Peripheral blood smear. 400 by 400 pixels. Cell of interest centered in the field:
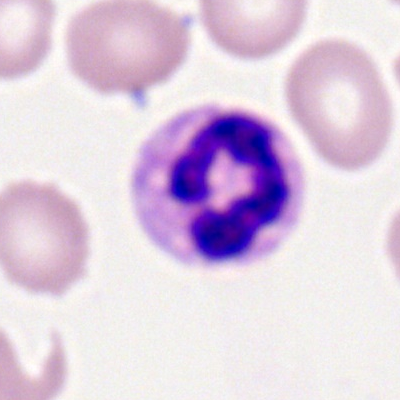
Impression → neutrophil (segmented).